Bone marrow aspirate smear. Brightfield microscopy, 40× oil immersion
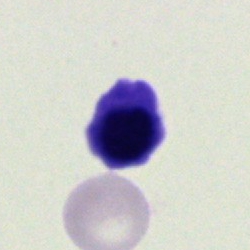

Morphological class — normoblast.